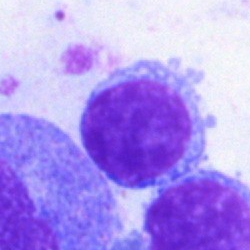Morphology consistent with a lymphocyte.